Bone marrow aspirate smear
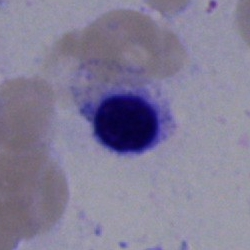

Impression → nucleated red cell.